250×250 · bone marrow aspirate smear: 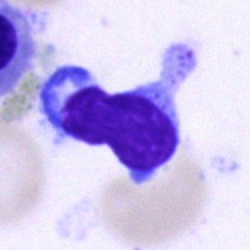Cell = lymphocyte.